Bone marrow aspirate smear · field centered on one cell.
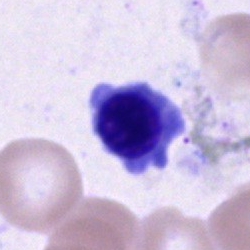Impression — nucleated red blood cell.